Bone marrow smear. Pappenheim-stained. Cropped around one cell
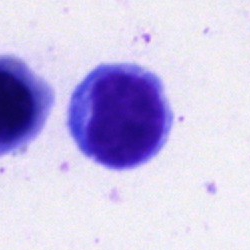 Cell type = lymphocyte.